Bone marrow smear
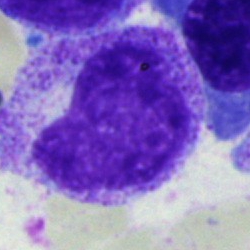Impression → progranulocyte.